Bone marrow aspirate smear
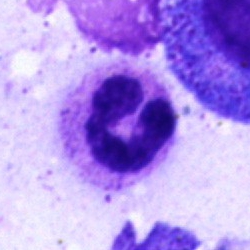This is a segmented neutrophil.